40× oil immersion · bone marrow aspirate smear — 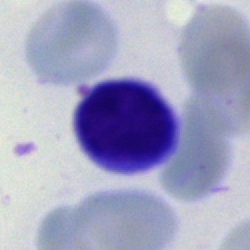

Q: What is the morphological classification of this cell?
A: This is a lymphocyte.